Bone marrow aspirate smear — 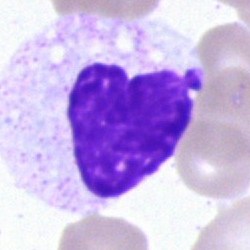This is an artefact.